Bone marrow aspirate smear:
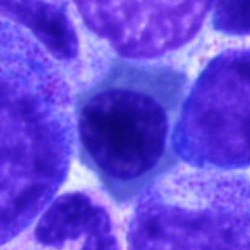 Classification: normoblast.